Bone marrow smear
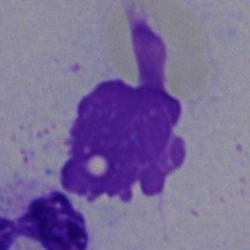 Cell at the center identified as an artifact.